Bone marrow aspirate smear — 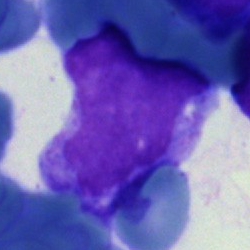{"cell_type": "blast cell"}